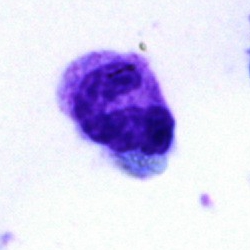

Q: What is shown here?
A: A polymorphonuclear neutrophil.